Bone marrow smear — 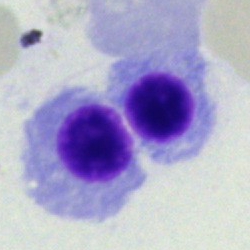
Q: Which cell type is shown here?
A: This is an erythroblast.